40× oil immersion · bone marrow aspirate smear.
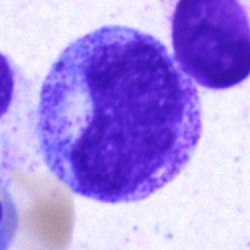 Specimen: bone marrow aspirate smear.
Classification: promyelocyte.